Bone marrow smear. 40× oil immersion. Field centered on one cell.
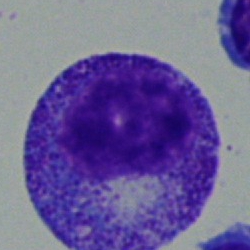
Cell at the center identified as a progranulocyte.